Bone marrow aspirate smear · 40× objective, oil immersion: 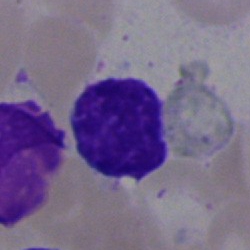
Lymphocyte.